Bone marrow smear: 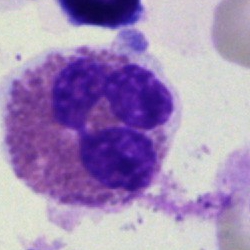
Morphology consistent with an eosinophil.